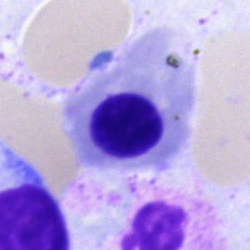Morphology consistent with a nucleated red blood cell.